Brightfield, 40× oil-immersion objective. Bone marrow smear
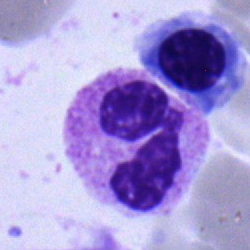Morphological class = polymorphonuclear neutrophil.